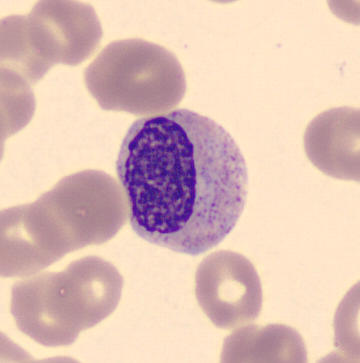

Specimen: peripheral blood film.
Morphological class: myelocyte.